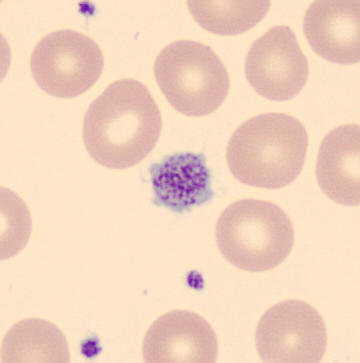
Peripheral blood smear. Automated cell imaging (CellaVision DM96). MGG stain.
Morphological class — platelet (thrombocyte).